Bone marrow smear; May-Grünwald-Giemsa stain
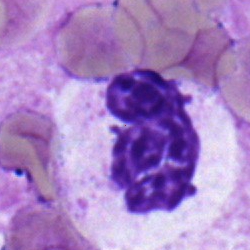 Polymorphonuclear neutrophil.